Bone marrow aspirate smear — 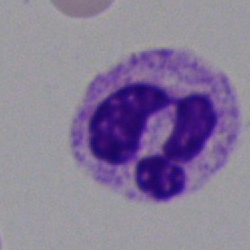Q: Identify the cell.
A: A neutrophil (segmented).